Bone marrow smear; 250 by 250 pixels: 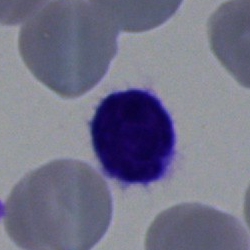Q: Identify the cell.
A: Lymphocyte.